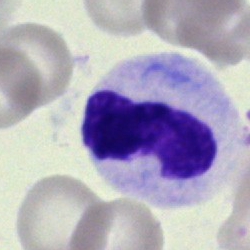This is a neutrophil (band).